250×250 px; May-Grünwald-Giemsa stain; bone marrow smear:
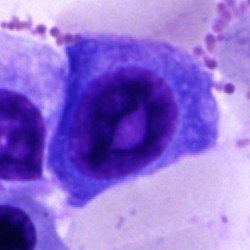
Morphology consistent with a plasmacyte.